Bone marrow smear · image size 250×250 · single-cell crop:
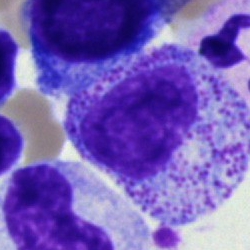

Morphological class: myelocyte.